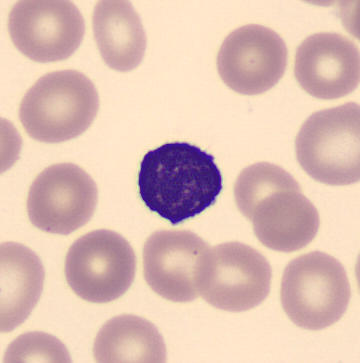
Specimen: peripheral blood smear.
Cell type: lymphocyte.

Acquisition: May Grünwald-Giemsa stain.